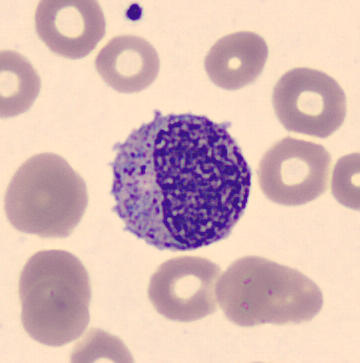 Preparation: Peripheral blood smear · 360 by 363 pixels.

Impression → myelocyte.